May-Grünwald-Giemsa stain; field centered on one cell; bone marrow smear: 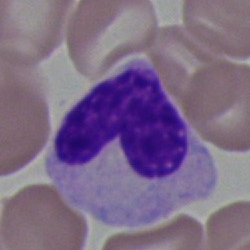
Impression — band neutrophil.